Peripheral blood smear: 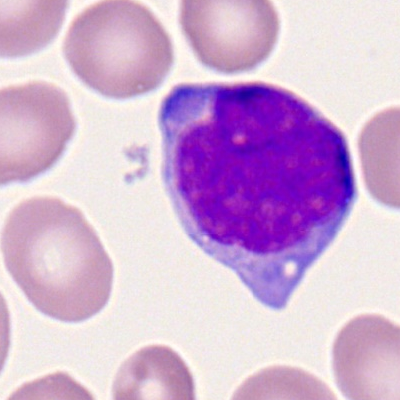

Classification: myeloblast.